May-Grünwald-Giemsa stain. Bone marrow smear: 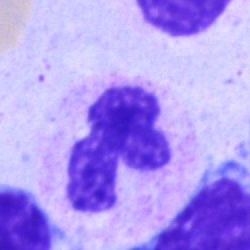Q: Which cell type is shown here?
A: A polymorphonuclear neutrophil.